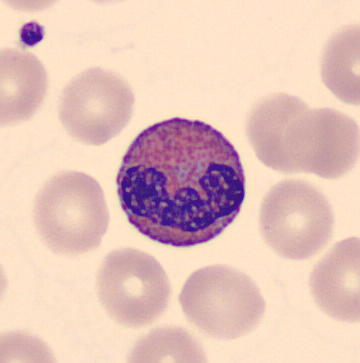
Morphological class — eosinophil.

Preparation: Peripheral blood smear.